Bone marrow smear.
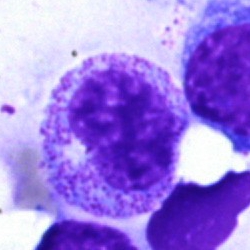Cell at the center identified as a metamyelocyte.